40× objective, oil immersion · bone marrow aspirate smear
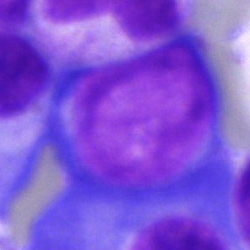
This is a proerythroblast.